250×250 · bone marrow smear: 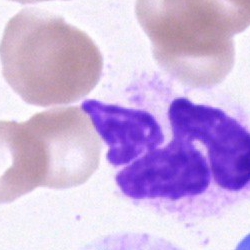Cell type = segmented neutrophil.